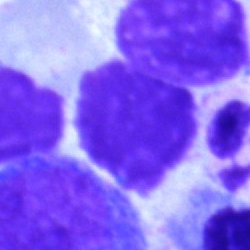Q: What is shown here?
A: It is an artefact.